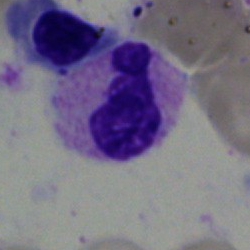
This is a neutrophil (segmented).